Bone marrow aspirate smear.
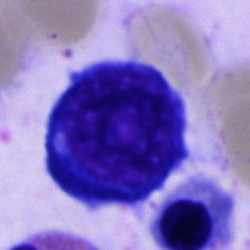 Q: What cell is this?
A: It is an erythroblast.